Brightfield, 40× oil-immersion objective; bone marrow smear; May-Grünwald-Giemsa stain.
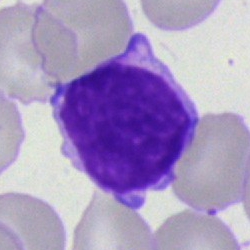 Morphological class — lymphocyte.